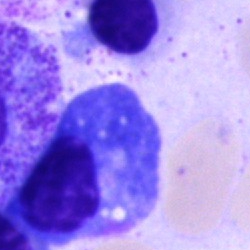

Morphology consistent with a plasma cell.